Bone marrow smear — 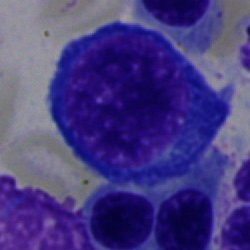 The cell type is pronormoblast.